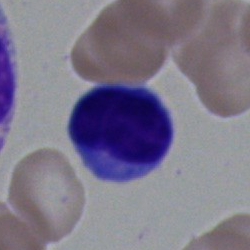 {"cell_type": "lymphocyte", "lineage": "lymphoid"}